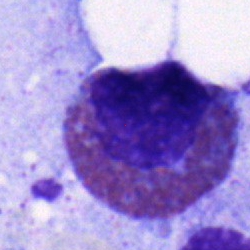Classification = eosinophil.